Pappenheim-stained. Bone marrow aspirate smear
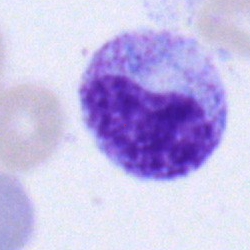

{"cell_type": "metamyelocyte"}